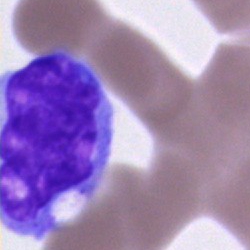 Cell at the center identified as a monocyte.